Bone marrow smear
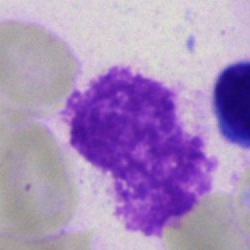 Impression → artifact.